250 by 250 pixels · 40× oil immersion · bone marrow smear — 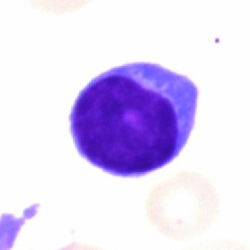The cell type is lymphocyte.